Peripheral blood smear: 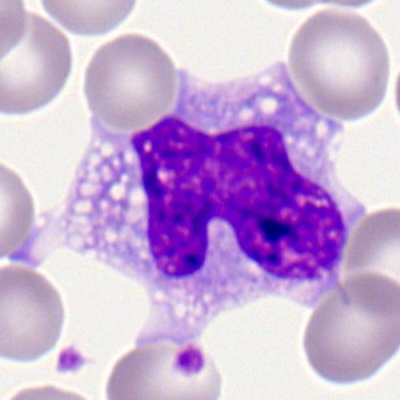

{"cell_type": "monocyte", "lineage": "myeloid"}